Bone marrow aspirate smear.
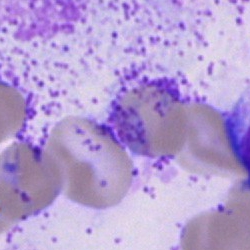Artefact.